Single-cell crop. Peripheral blood film. 400 by 400 pixels: 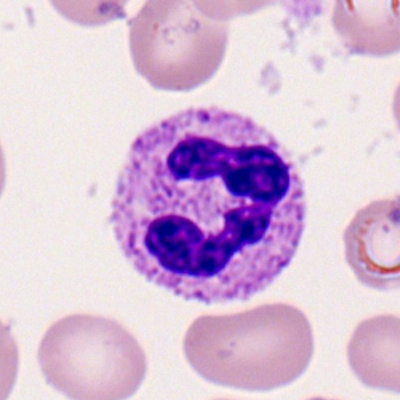

The cell type is polymorphonuclear neutrophil.